Bone marrow smear.
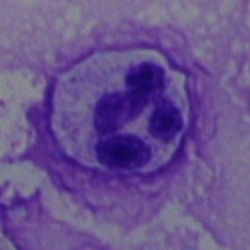 Specimen: bone marrow aspirate smear.
Morphological class: neutrophil (segmented).